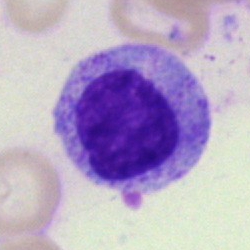
Q: What is shown here?
A: This is a myelocyte.